Bone marrow aspirate smear: 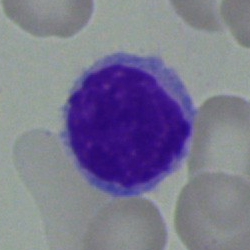
Q: What is shown here?
A: Lymphocyte.